Bone marrow aspirate smear; brightfield, 40× oil-immersion objective — 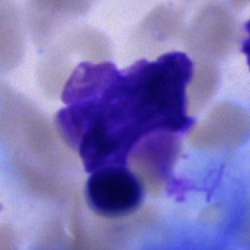
Artifact.